Bone marrow aspirate smear
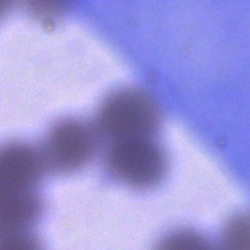{"cell_type": "artifact"}